Field centered on one cell · bone marrow smear:
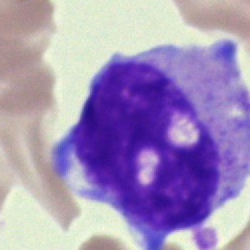 This is an unidentifiable cell.